Bone marrow aspirate smear · 40× objective, oil immersion: 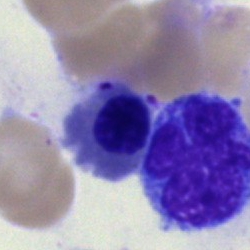 Nucleated red blood cell.